Brightfield microscopy, 40× oil immersion. Bone marrow smear
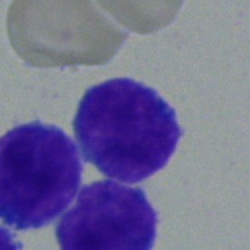 Morphological class = blast cell.